Romanowsky-type stain · cell of interest centered in the field · peripheral blood smear:
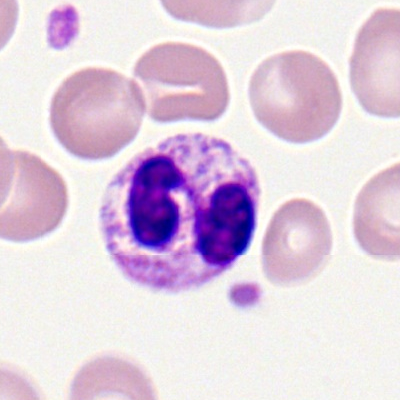
The classification is neutrophil (segmented).